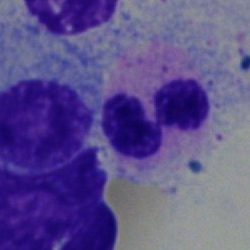

A segmented neutrophil.